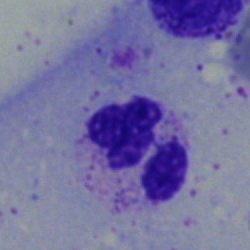
Morphological class — neutrophil (segmented).